Bone marrow smear · May-Grünwald-Giemsa/Pappenheim stain
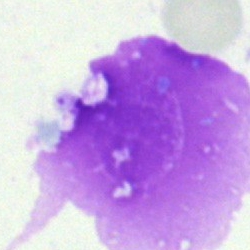Cell at the center identified as an artifact.